250×250 px · bone marrow smear.
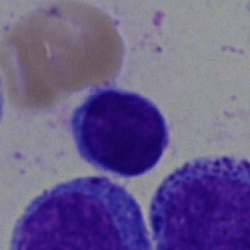Classification = lymphocyte.